Cropped around one cell; bone marrow aspirate smear; 250×250 px
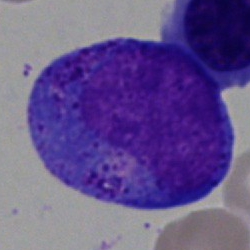
Morphological class = promyelocyte.